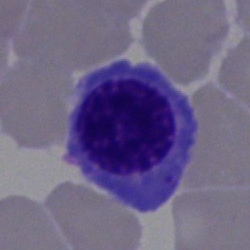

Cell at the center identified as a normoblast.